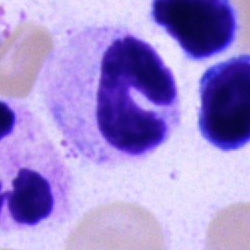
Bone marrow smear showing a neutrophil (band).